Bone marrow smear.
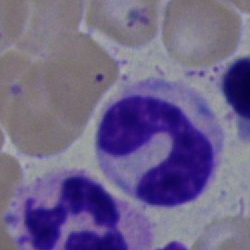Morphology — stab cell.